Peripheral blood smear — 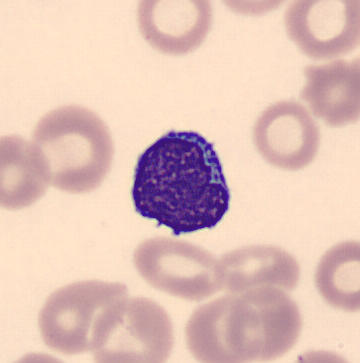 Showing a lymphocyte.